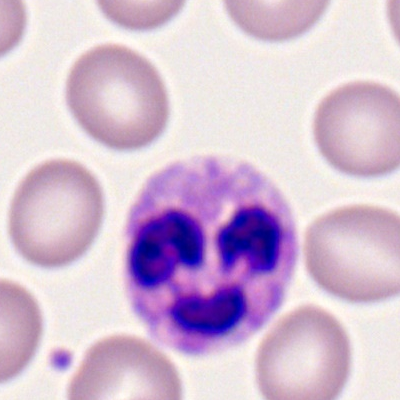
Specimen: peripheral blood smear.
Cell type: neutrophil (segmented).